40× oil immersion. Bone marrow smear — 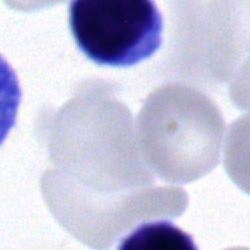Q: What is shown here?
A: Lymphocyte.